Bone marrow smear: 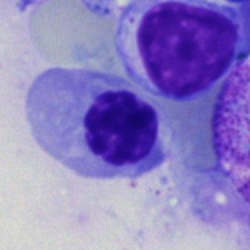
This is a nucleated red cell.